Bone marrow smear
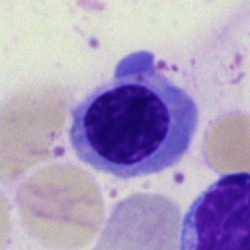 Specimen: bone marrow aspirate smear.
Cell: nucleated red blood cell.
Lineage: erythroid.